Peripheral blood smear. Field centered on one cell — 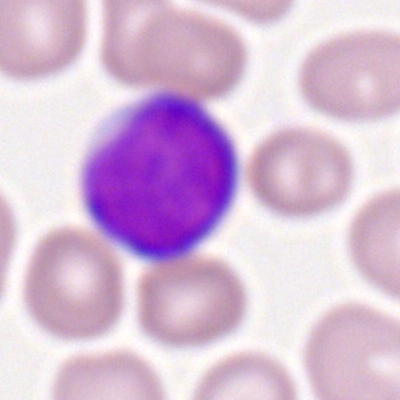

Morphological class: myeloid blast.